40× objective, oil immersion; bone marrow smear.
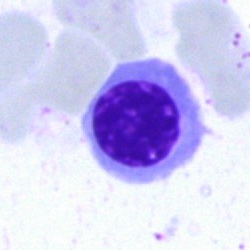This is an erythroblast.